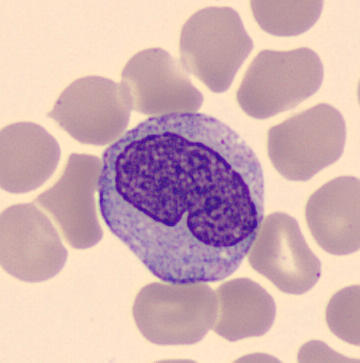Peripheral blood film · imaged on a CellaVision DM96 analyser. Cell type = monocyte.